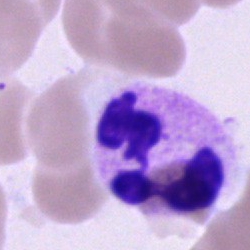Q: What is the morphological classification of this cell?
A: It is a neutrophil (segmented).